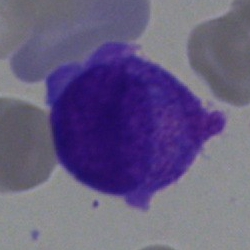Single-cell crop from a bone marrow smear: blast.